Peripheral blood smear · Romanowsky stain — 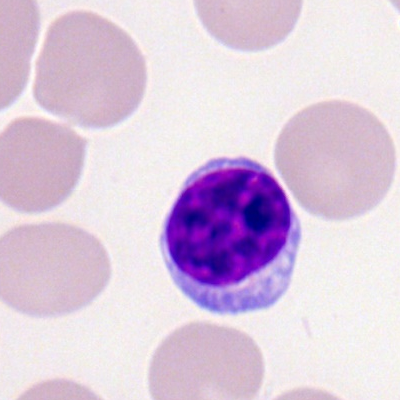
The cell type is typical lymphocyte.